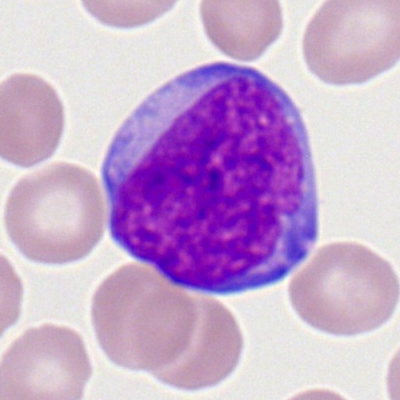 Cell type = myeloblast.